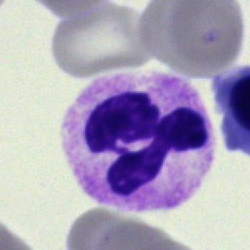 The cell shown is a segmented neutrophil.